Peripheral blood film · 100× objective, oil immersion
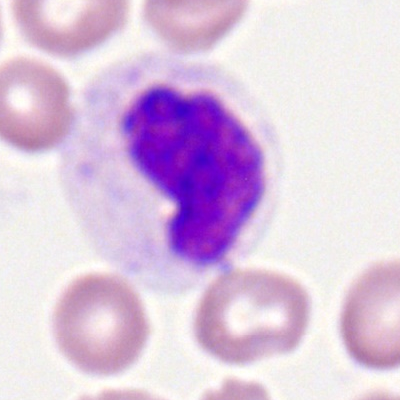Specimen: peripheral blood film.
Classification: segmented neutrophil.